Bone marrow smear:
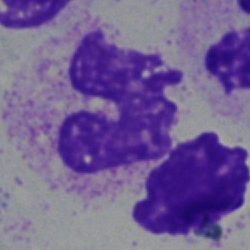Q: What is shown here?
A: An artifact.